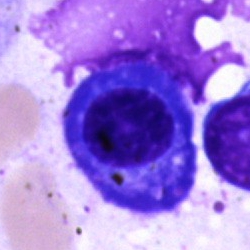
Impression → plasmacyte.